May-Grünwald-Giemsa stain; bone marrow aspirate smear.
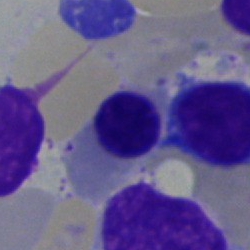 Morphology — nucleated red blood cell.